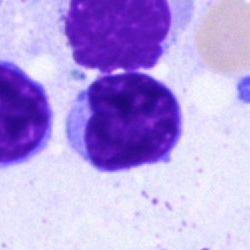Cell type — lymphocyte.